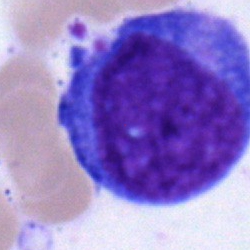{"cell_type": "blast cell"}